Peripheral blood smear:
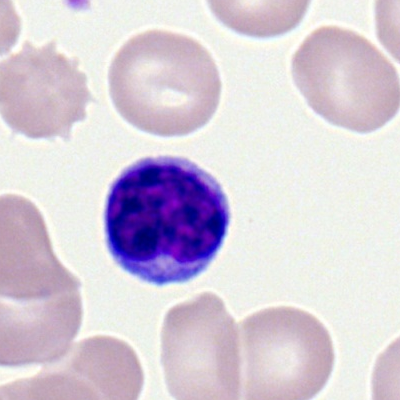The cell is lymphocyte.